Single-cell crop · 40× objective, oil immersion · bone marrow smear.
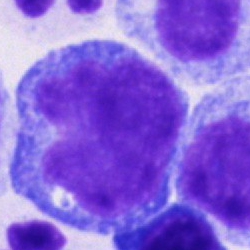

The morphological class is blast.